Brightfield microscopy, 40× oil immersion · bone marrow aspirate smear · single-cell crop — 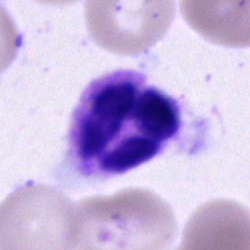Classification: polymorphonuclear neutrophil.